Bone marrow aspirate smear.
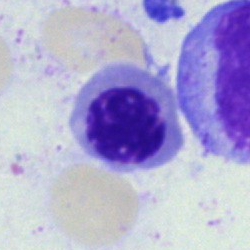 Specimen: bone marrow smear.
Cell: normoblast.